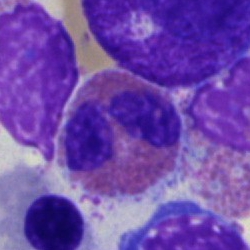 Bone marrow smear showing an eosinophil.